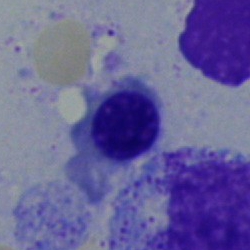A nucleated red cell.